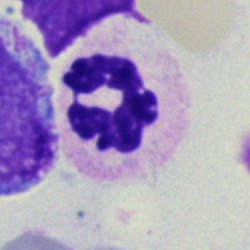 Morphology → neutrophil (segmented).